Bone marrow aspirate smear: 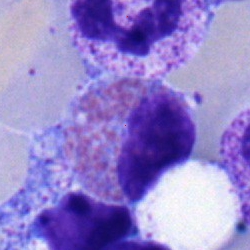
The morphological class is eosinophilic granulocyte.